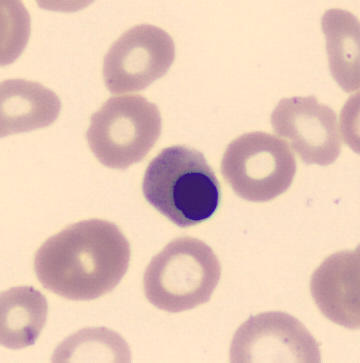This is a nucleated red blood cell.